Peripheral blood film. Romanowsky-stained: 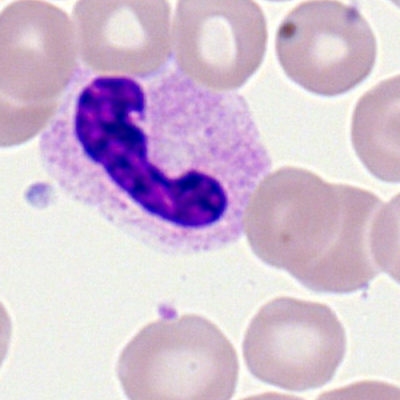
Showing a band-form neutrophil.